Bone marrow aspirate smear — 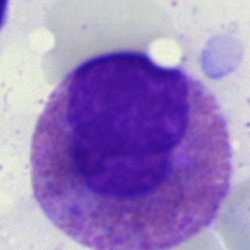

The classification is eosinophil.